Bone marrow aspirate smear
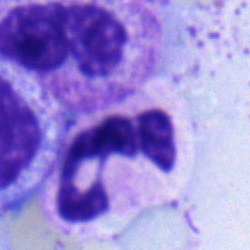 Specimen: bone marrow smear.
Cell: neutrophil (segmented).